250 by 250 pixels. Bone marrow aspirate smear — 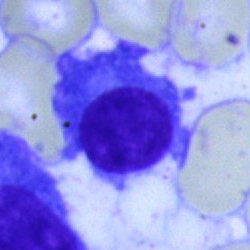

Q: Identify the cell.
A: A plasma cell.